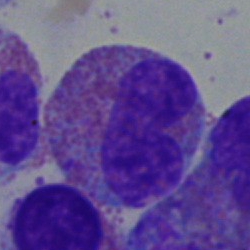
Cell at the center identified as an eosinophil.